Bone marrow smear.
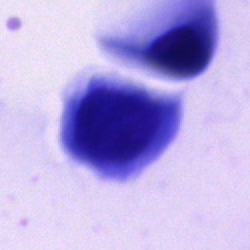

Showing an artifact.